Bone marrow smear · May-Grünwald-Giemsa stain · brightfield, 40× oil-immersion objective: 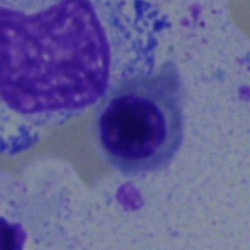

The cell type is nucleated red blood cell.